Bone marrow smear: 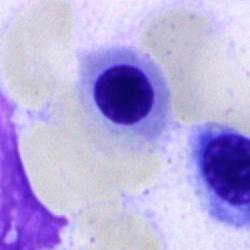

Specimen: bone marrow smear.
Cell: normoblast.
Lineage: erythroid.